Bone marrow aspirate smear · May-Grünwald-Giemsa stain
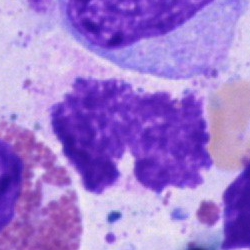 {"cell_type": "artefact"}